MGG-stained · bone marrow aspirate smear.
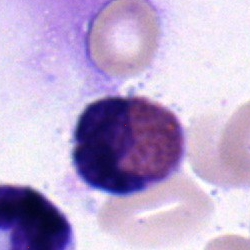

Classification: eosinophilic granulocyte.